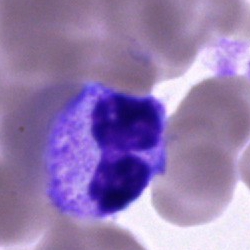
{"cell_type": "segmented neutrophil"}